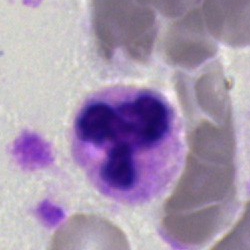
This is a segmented neutrophil.